Bone marrow smear · 40× oil immersion — 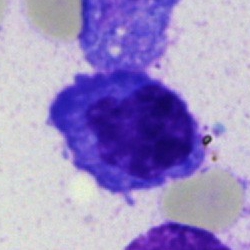{"cell_type": "plasma cell"}